Bone marrow smear: 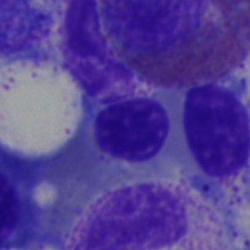Q: Which cell type is shown here?
A: This is a normoblast.